Bone marrow smear
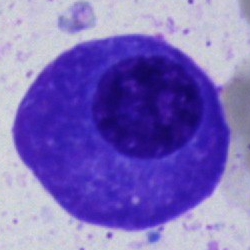 Q: What cell is this?
A: A plasma cell.